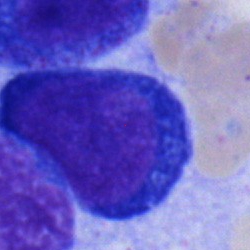 Single-cell crop from a bone marrow smear: nucleated red blood cell.